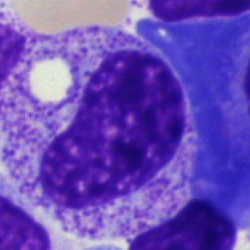 A promyelocyte.